Field centered on one cell; bone marrow aspirate smear; Pappenheim-stained
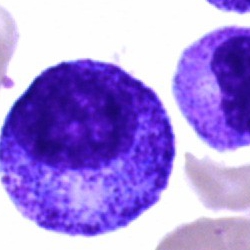

Cell at the center identified as a promyelocyte.